Bone marrow aspirate smear — 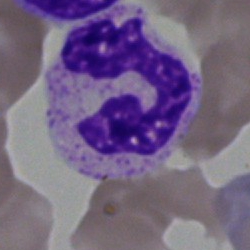Specimen: bone marrow smear.
Cell: segmented neutrophil.
Lineage: myeloid.